Bone marrow smear.
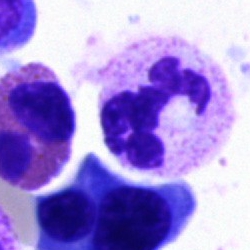Morphology — polymorphonuclear neutrophil.